Bone marrow aspirate smear:
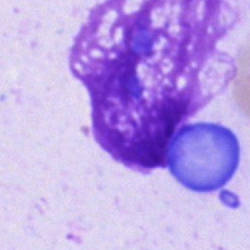 Classification = artifact.